Bone marrow smear; 40× oil immersion: 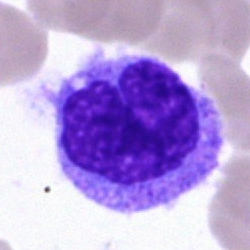

Cell at the center identified as a monocyte.